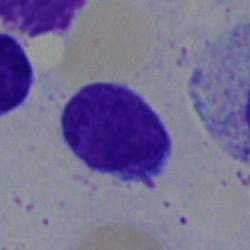 Q: What is shown here?
A: Lymphocyte.